Bone marrow smear — 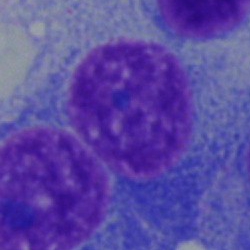Q: What is the morphological classification of this cell?
A: Plasma cell.